Bone marrow smear
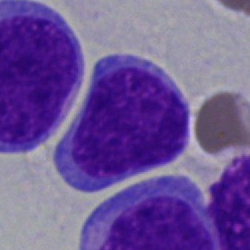Cell = blast cell.